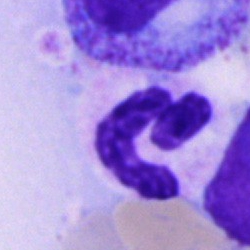Cell — polymorphonuclear neutrophil.